Bone marrow aspirate smear: 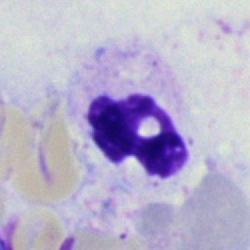Impression — neutrophil (segmented).